Bone marrow smear. May-Grünwald-Giemsa/Pappenheim stain. Cropped around one cell: 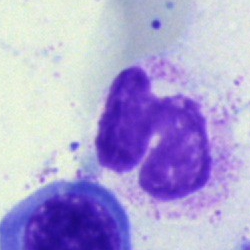The cell type is neutrophil (segmented).